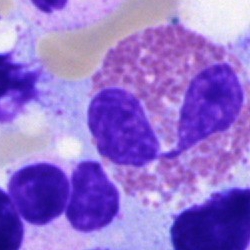

Specimen: bone marrow aspirate smear.
Cell type: eosinophilic granulocyte.
Lineage: myeloid.